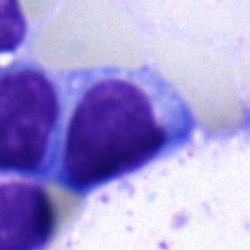Impression — lymphocyte.